Bone marrow smear: 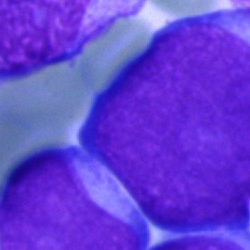
Cell at the center identified as a blast.